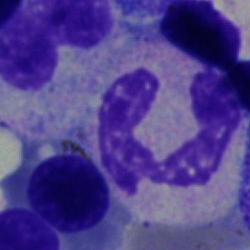
Cell type — polymorphonuclear neutrophil.